MGG-stained. Bone marrow smear. Brightfield, 40× oil-immersion objective.
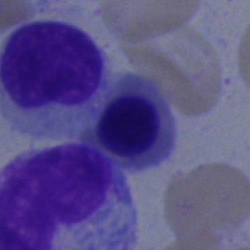Morphology consistent with a normoblast.